Bone marrow smear:
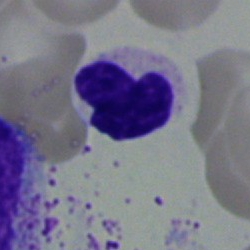
Q: What cell is this?
A: This is a segmented neutrophil.